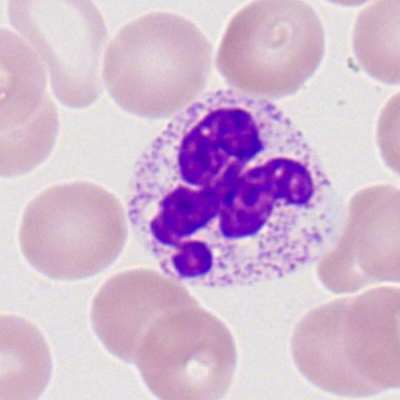
Cell: segmented neutrophil.